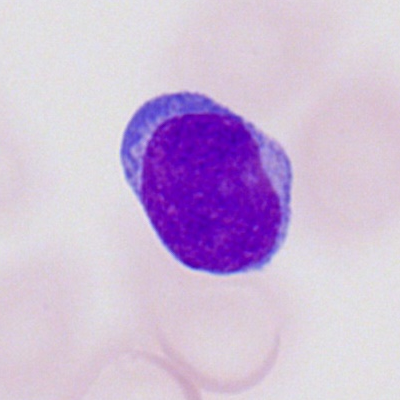Q: What type of cell is this?
A: It is a myeloblast.